Bone marrow smear: 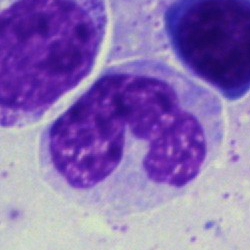
Morphological class = monocyte.